Bone marrow aspirate smear:
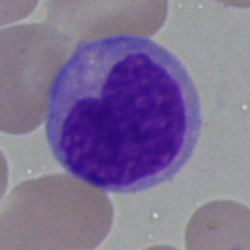
Showing a monocyte.